Bone marrow smear — 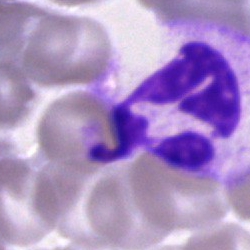{"cell_type": "segmented neutrophil", "lineage": "myeloid"}